Peripheral blood film
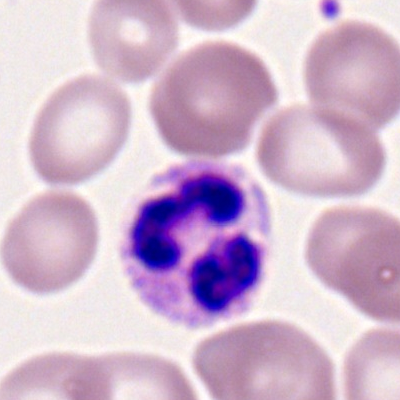 The cell shown is a segmented neutrophil.